250 by 250 pixels · bone marrow smear
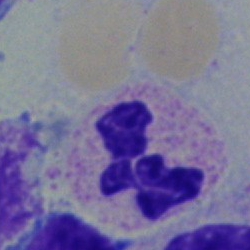

Cell = polymorphonuclear neutrophil.